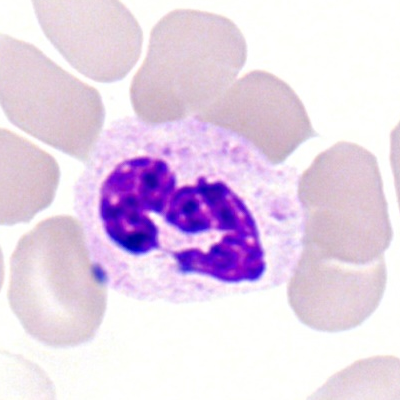
Peripheral blood film, cell at the center — neutrophil (segmented).